Bone marrow smear.
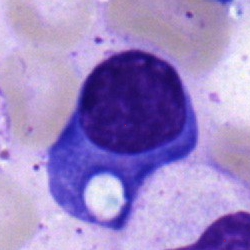

Plasma cell.